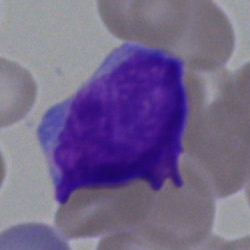 Q: What cell is this?
A: It is a blast.